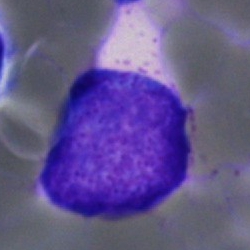 Specimen: bone marrow smear.
Classification: blast cell.